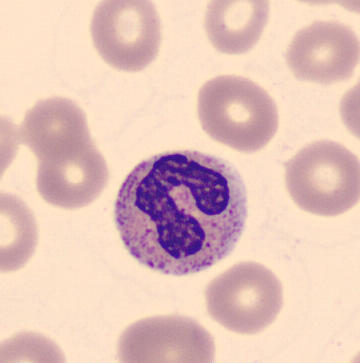

{"cell_type": "stab cell", "lineage": "myeloid"}
Peripheral blood film. CellaVision DM96 digital cell image. Field centered on one cell.